Bone marrow smear; 40× objective, oil immersion:
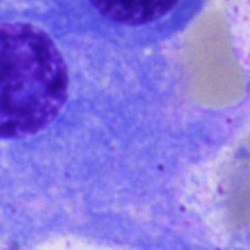
The cell is plasmacyte.